Peripheral blood smear. Romanowsky stain — 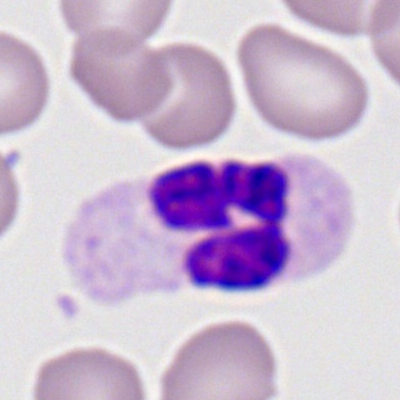 This is a neutrophil (segmented).